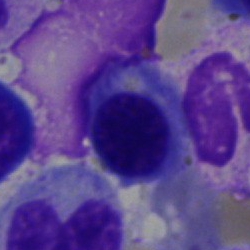Cell: nucleated red blood cell.